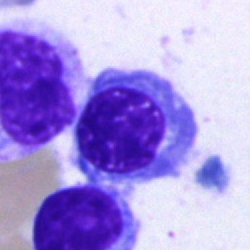 The morphological class is normoblast.